May-Grünwald-Giemsa stain. Bone marrow aspirate smear
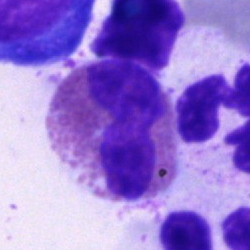
An eosinophil.